Peripheral blood film — 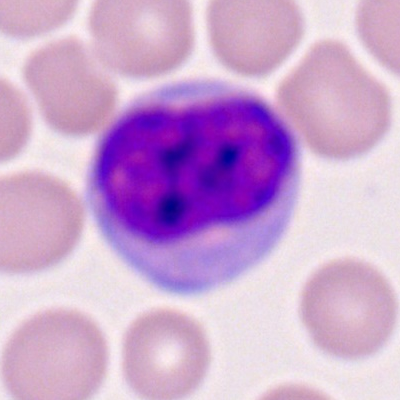 The classification is typical lymphocyte.